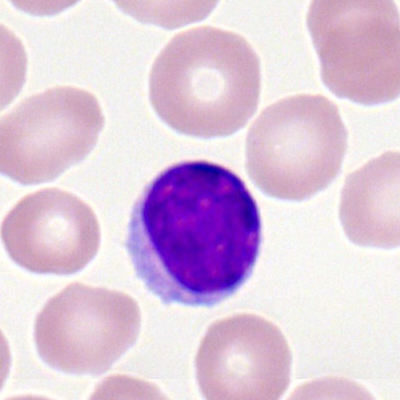

Cell = lymphocyte.